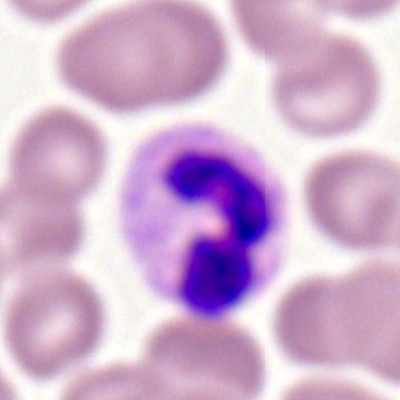Classification — segmented neutrophil.